Brightfield microscopy, 40× oil immersion. 250×250 px. Bone marrow smear — 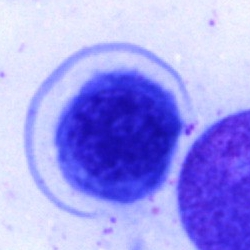 This is a nucleated red blood cell.